Bone marrow smear
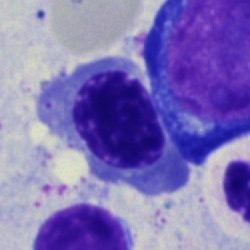

A normoblast.